250×250; field centered on one cell; bone marrow aspirate smear:
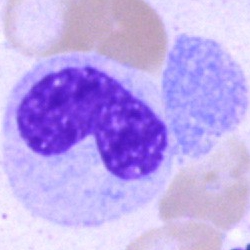

The morphological class is metamyelocyte.